Bone marrow aspirate smear · May-Grünwald-Giemsa stain · 40× objective, oil immersion.
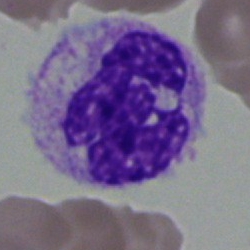

Q: What cell is this?
A: Segmented neutrophil.